Bone marrow smear. 40× objective, oil immersion.
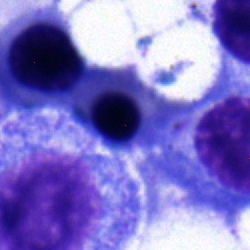
Q: What is the morphological classification of this cell?
A: This is an erythroblast.